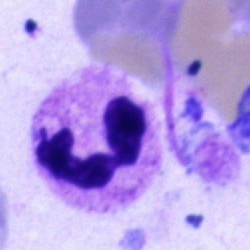
Specimen: bone marrow smear.
Cell: neutrophil (segmented).
Lineage: myeloid.